250 by 250 pixels · bone marrow smear
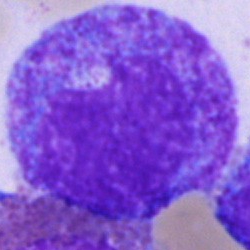

Cell type = progranulocyte.